Romanowsky-type stain · 100× oil immersion, 14.14 px/µm · peripheral blood smear
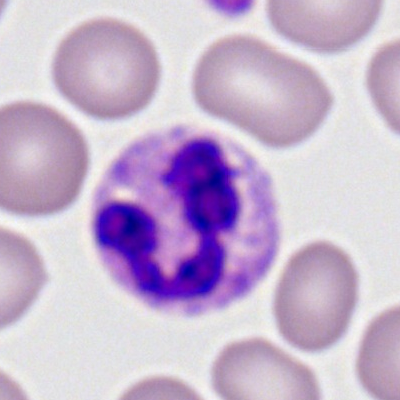

Specimen: peripheral blood film.
Morphological class: polymorphonuclear neutrophil.
Lineage: myeloid.